250×250 px; bone marrow aspirate smear: 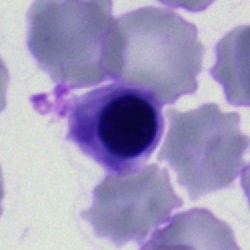Morphological class — normoblast.